Bone marrow aspirate smear — 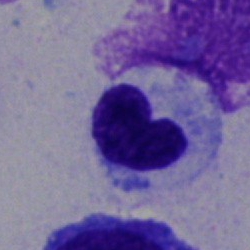
The cell is neutrophil (band).